Single-cell crop · bone marrow smear:
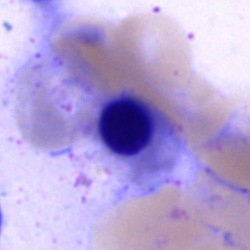 Morphological class = erythroblast.